250×250 px · bone marrow aspirate smear · May-Grünwald-Giemsa/Pappenheim stain.
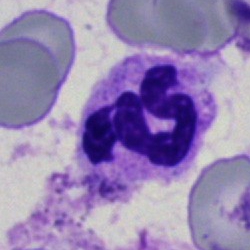
Morphological class: polymorphonuclear neutrophil.